Bone marrow aspirate smear: 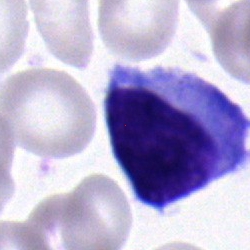{"cell_type": "blast"}